Field centered on one cell; bone marrow smear; brightfield microscopy, 40× oil immersion
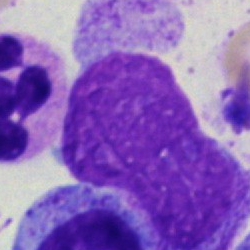 Specimen: bone marrow aspirate smear.
Morphological class: artifact.